Bone marrow aspirate smear. May-Grünwald-Giemsa stain: 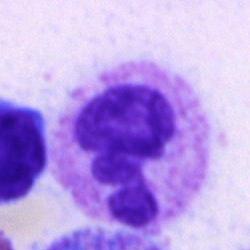A segmented neutrophil.